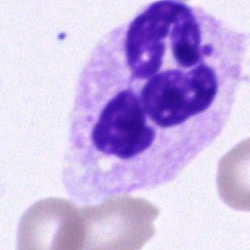Specimen: bone marrow smear.
Morphological class: segmented neutrophil.
Lineage: myeloid.